Bone marrow aspirate smear.
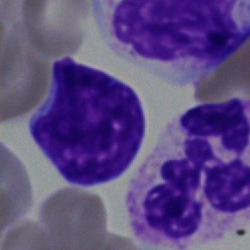
Cell type — polymorphonuclear neutrophil.